Bone marrow smear.
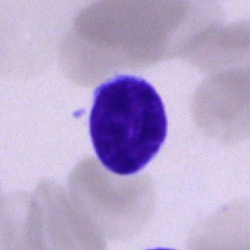

Morphology → lymphocyte.